Bone marrow smear:
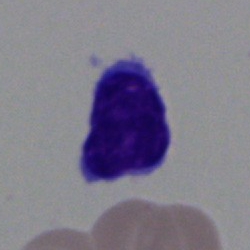

Classification = lymphocyte.